Bone marrow aspirate smear.
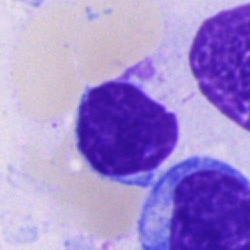Cell type: lymphocyte.